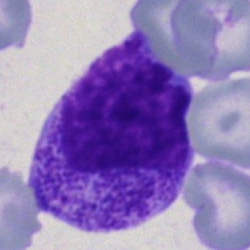Myelocyte.